Bone marrow aspirate smear:
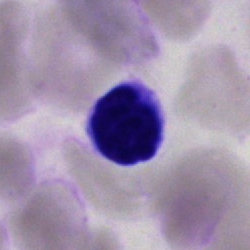 The cell shown is a lymphocyte.